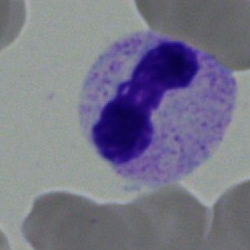 The morphological class is stab cell.